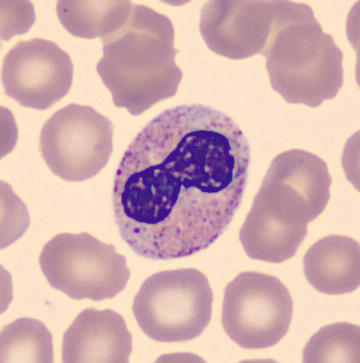 Specimen: peripheral blood smear.
Morphological class: neutrophil (band). Image: 360 by 363 pixels.